Cropped around one cell · bone marrow smear.
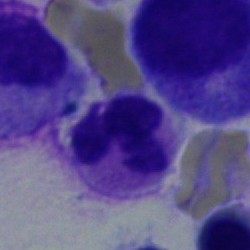
This is a segmented neutrophil.